Single-cell crop; bone marrow smear; 250×250: 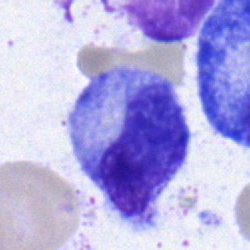

Q: What is the morphological classification of this cell?
A: Metamyelocyte.